Bone marrow smear. Brightfield, 40× oil-immersion objective: 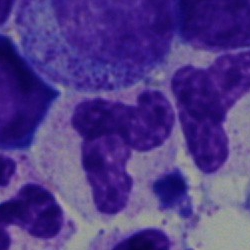Morphology — neutrophil (segmented).